Bone marrow aspirate smear. 250×250.
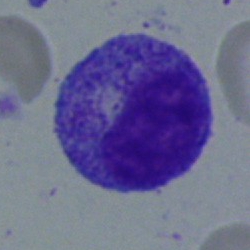

Cell type: myelocyte.